Bone marrow smear
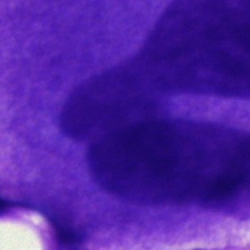
Morphology consistent with an artefact.